Bone marrow smear · 250 by 250 pixels
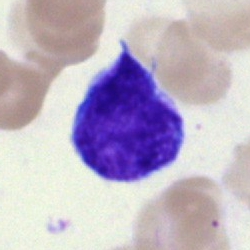

This is a blast.